250×250 px · cropped around one cell · bone marrow aspirate smear:
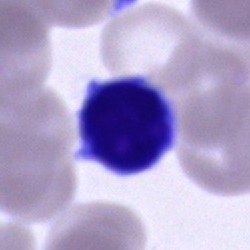Morphology → lymphocyte.